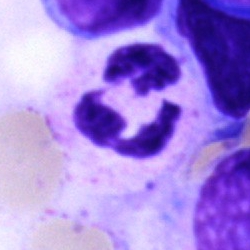
Specimen: bone marrow smear.
Classification: segmented neutrophil.